Bone marrow aspirate smear: 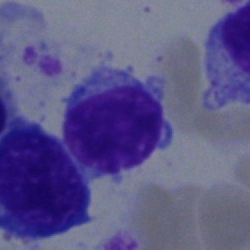
Morphological class: lymphocyte.